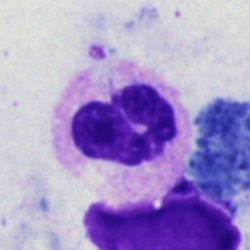

Q: What is the morphological classification of this cell?
A: Polymorphonuclear neutrophil.